Bone marrow aspirate smear.
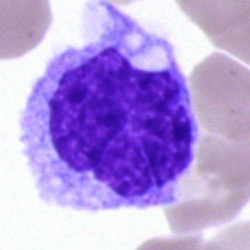
Cell at the center identified as a monocyte.